Field centered on one cell; peripheral blood film: 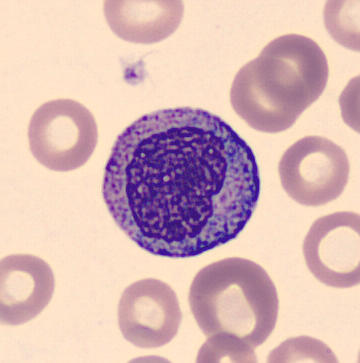 Classification: progranulocyte.